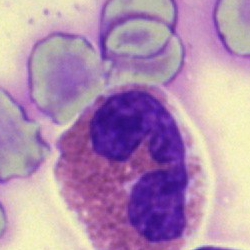

Specimen: bone marrow aspirate smear.
Classification: eosinophil.